Image size 250×250 · bone marrow aspirate smear: 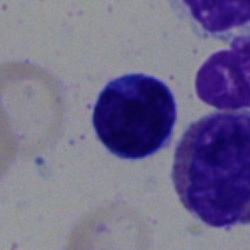 Lymphocyte.